Single-cell crop. Bone marrow smear. 40× objective, oil immersion.
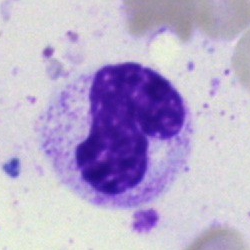
Specimen: bone marrow aspirate smear.
Cell type: band-form neutrophil.
Lineage: myeloid.